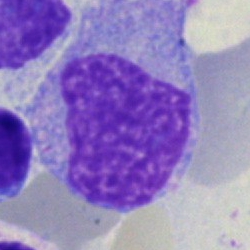

Bone marrow aspirate smear, cell at the center — artifact.